Bone marrow smear.
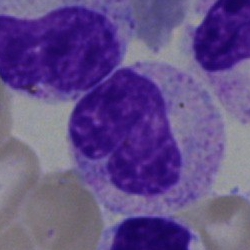

Specimen: bone marrow aspirate smear.
Cell: metamyelocyte.
Lineage: myeloid.